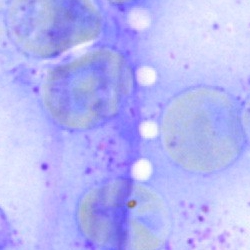

Cell — artifact.